Pappenheim-stained; bone marrow aspirate smear; cell of interest centered in the field:
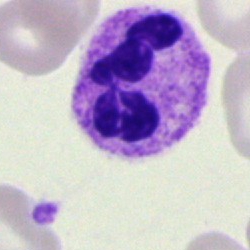Impression — neutrophil (segmented).